Bone marrow aspirate smear — 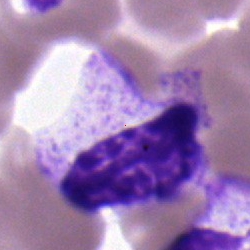 Q: What is shown here?
A: Polymorphonuclear neutrophil.